Romanowsky stain. Peripheral blood film:
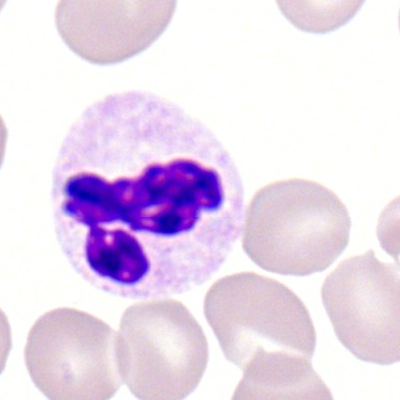Showing a polymorphonuclear neutrophil.